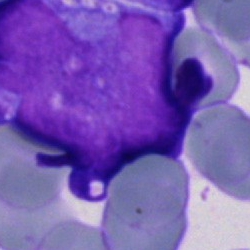
Morphological class — blast.